Bone marrow aspirate smear — 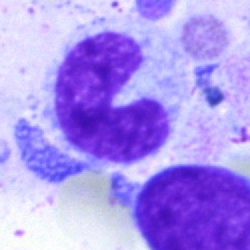

Specimen: bone marrow aspirate smear.
Cell: band-form neutrophil.